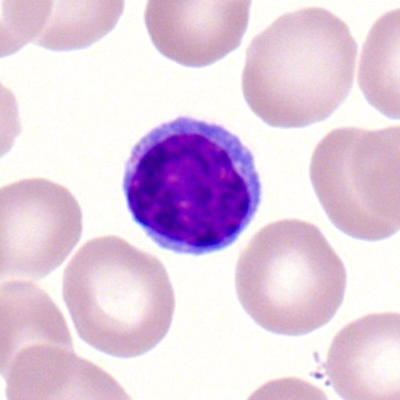Q: What is the morphological classification of this cell?
A: This is a lymphocyte.